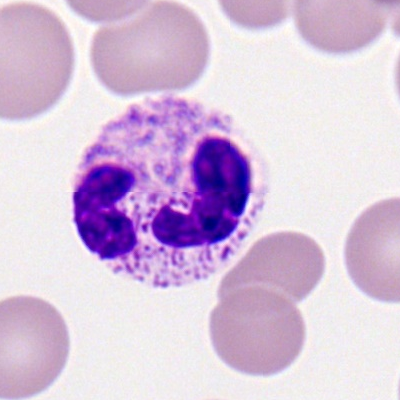

Cell at the center identified as a polymorphonuclear neutrophil.